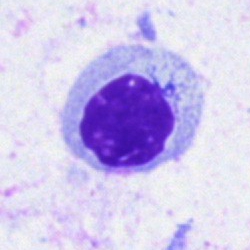

Morphology consistent with a normoblast.